Field centered on one cell. Bone marrow aspirate smear
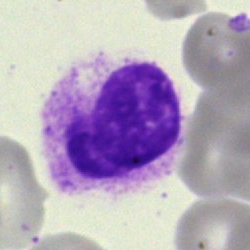
Q: What cell is this?
A: This is a stab cell.